250 by 250 pixels; bone marrow smear; 40× oil immersion — 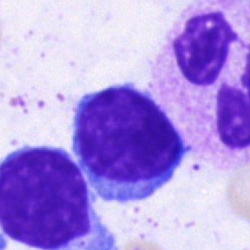

Impression → lymphocyte.